Cropped around one cell; bone marrow aspirate smear: 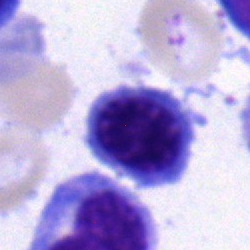

Q: What type of cell is this?
A: Nucleated red blood cell.